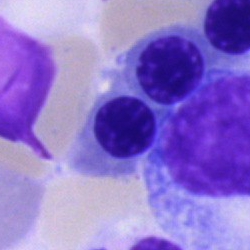

Cell type — nucleated red blood cell.